Cropped around one cell. Bone marrow aspirate smear. Pappenheim-stained:
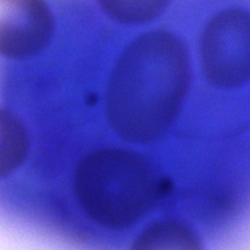Showing an artefact.